Bone marrow aspirate smear: 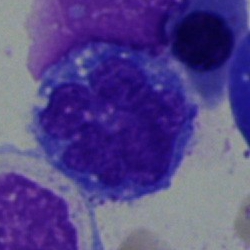 Morphology consistent with a monocyte.